250×250 px. Pappenheim-stained. Bone marrow aspirate smear
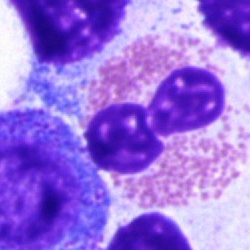

Cell at the center identified as an eosinophilic granulocyte.